Bone marrow aspirate smear: 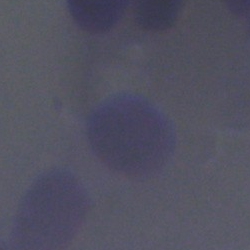

Morphological class — artifact.